Bone marrow smear — 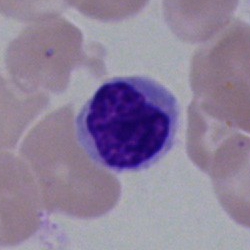 Impression → lymphocyte.